Bone marrow smear.
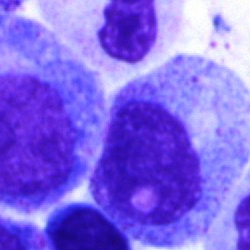
The morphological class is promyelocyte.